MGG-stained; cropped around one cell; bone marrow aspirate smear.
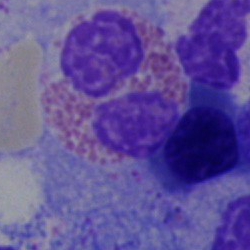 Morphology consistent with an eosinophilic granulocyte.